Bone marrow aspirate smear; 250×250 — 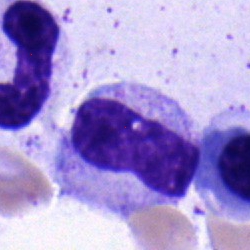Impression — metamyelocyte.